Peripheral blood film
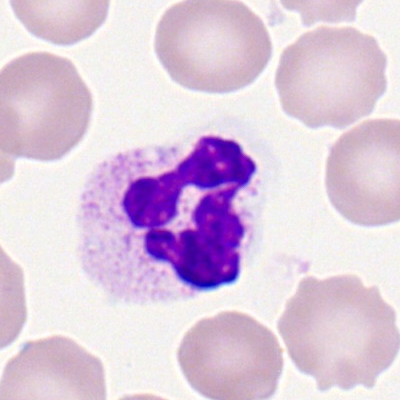Morphology consistent with a neutrophil (segmented).